Bone marrow smear: 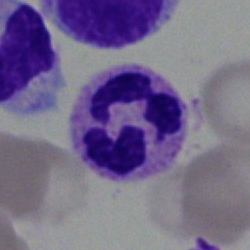 Q: What type of cell is this?
A: Segmented neutrophil.